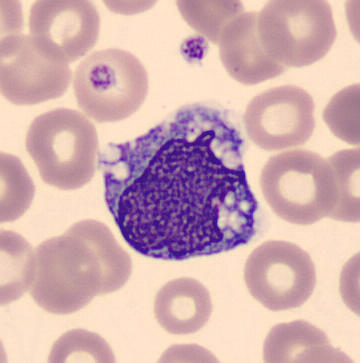

Preparation: Peripheral blood film.

Showing a monocyte.